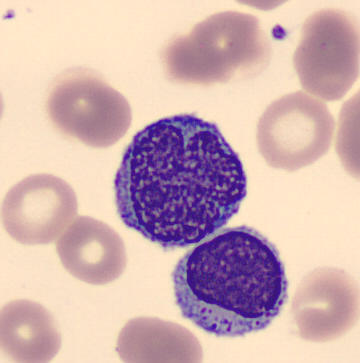
Morphology → monocyte.